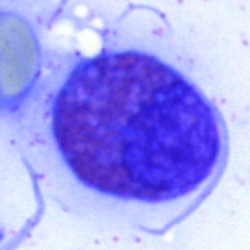An eosinophilic granulocyte on a bone marrow smear.